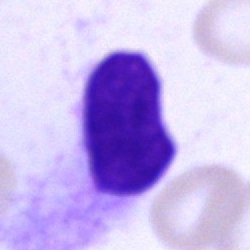{"cell_type": "artefact"}